Brightfield, 40× oil-immersion objective · image size 250×250 · bone marrow aspirate smear:
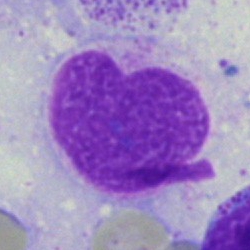Morphology → artifact.